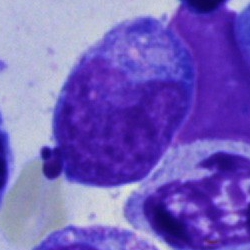

Showing a blast.